Bone marrow smear
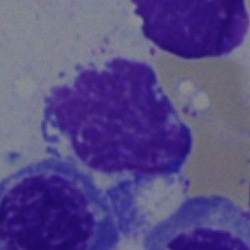 Specimen: bone marrow aspirate smear.
Cell: artefact.